Bone marrow aspirate smear; 250×250 px; brightfield, 40× oil-immersion objective: 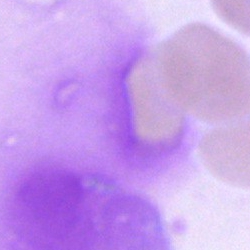Specimen: bone marrow aspirate smear.
Cell type: artifact.